Bone marrow aspirate smear
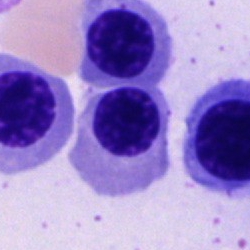
The cell is nucleated red blood cell.